Bone marrow smear: 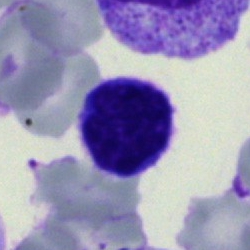 Morphological class = lymphocyte.